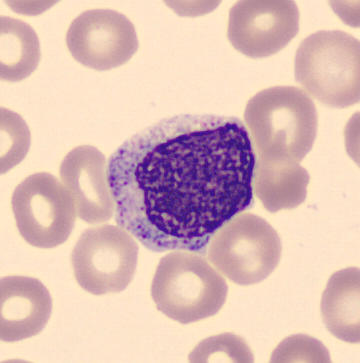 Cell: myelocyte. MGG stain; peripheral blood film.